Bone marrow smear.
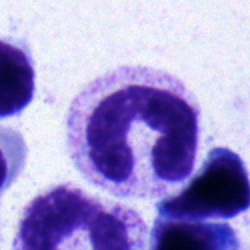Q: What cell is this?
A: This is a stab cell.